Bone marrow aspirate smear.
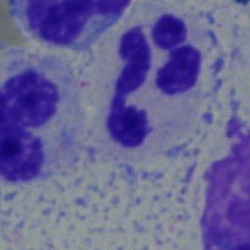 This is a segmented neutrophil.